Bone marrow smear:
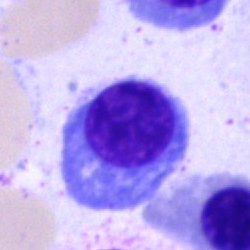 Q: What is the morphological classification of this cell?
A: This is an erythroblast.